Bone marrow smear
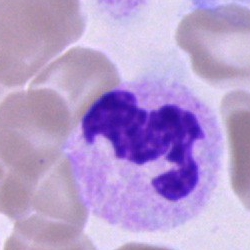
The classification is segmented neutrophil.